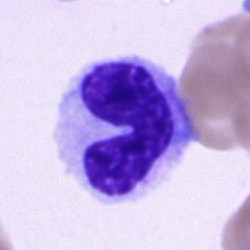

A band-form neutrophil on a bone marrow smear.